Bone marrow smear: 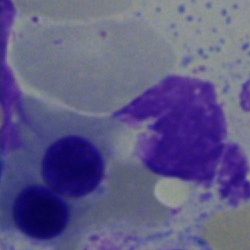Nucleated red cell.